Bone marrow aspirate smear: 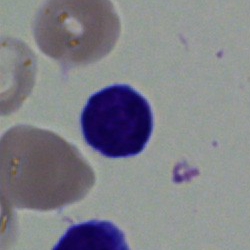

Impression — lymphocyte.